Bone marrow aspirate smear:
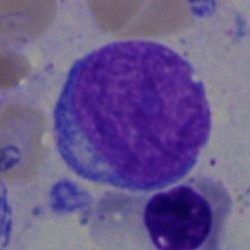Q: What cell is this?
A: This is a blast.